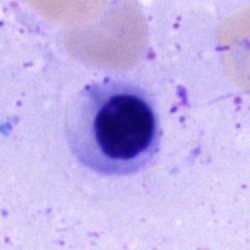

Cell type — normoblast.